Bone marrow aspirate smear.
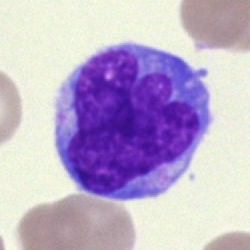 The cell shown is a monocyte.